Bone marrow aspirate smear · brightfield microscopy, 40× oil immersion
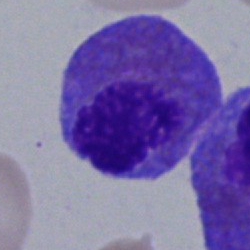

Cell — artefact.